Bone marrow smear:
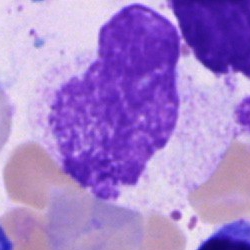Morphology consistent with an artefact.